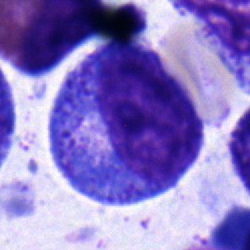 {"cell_type": "promyelocyte"}